250×250 px. Bone marrow smear — 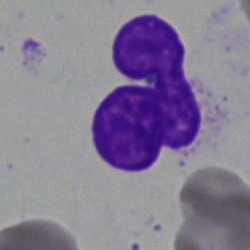 {"cell_type": "artifact"}